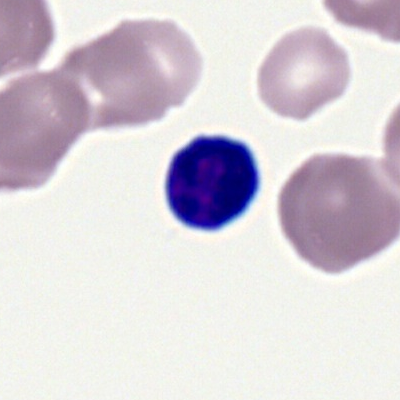 {"cell_type": "lymphocyte", "lineage": "lymphoid"}